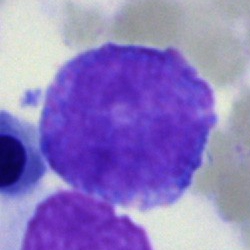Morphology → blast.